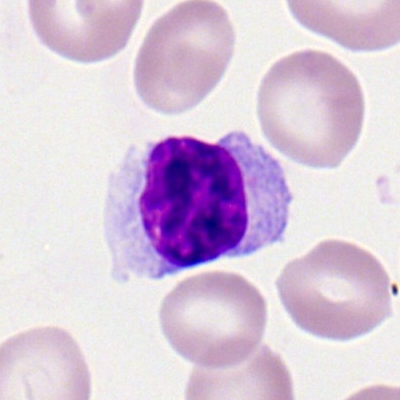Q: What is the morphological classification of this cell?
A: A lymphocyte.